May-Grünwald-Giemsa/Pappenheim stain · bone marrow smear · 250 by 250 pixels — 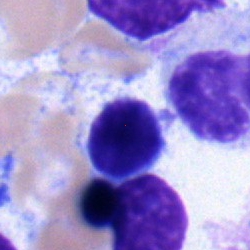The cell shown is a lymphocyte.